Brightfield microscopy, 40× oil immersion · bone marrow aspirate smear: 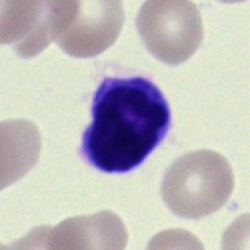Specimen: bone marrow aspirate smear.
Cell type: lymphocyte.
Lineage: lymphoid.